Bone marrow aspirate smear
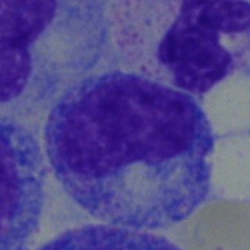
Morphology consistent with a monocyte.